Bone marrow aspirate smear — 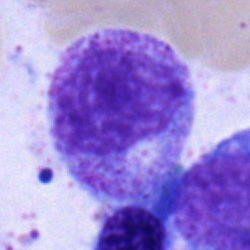

Myelocyte.